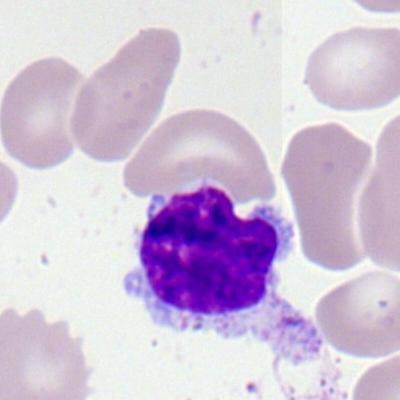Impression — lymphocyte.